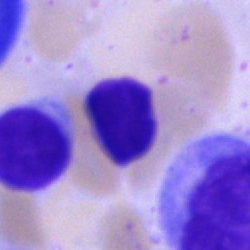Morphology consistent with an artefact.